Bone marrow aspirate smear. May-Grünwald-Giemsa/Pappenheim stain.
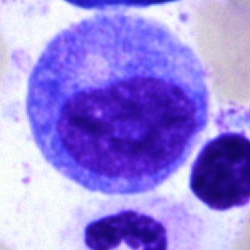{"cell_type": "progranulocyte", "lineage": "myeloid"}